Bone marrow aspirate smear · May-Grünwald-Giemsa/Pappenheim stain
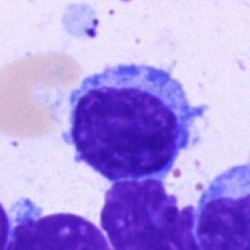

Morphological class: lymphocyte.